Cell of interest centered in the field; bone marrow aspirate smear — 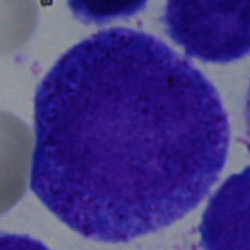
Cell — progranulocyte.